Bone marrow smear: 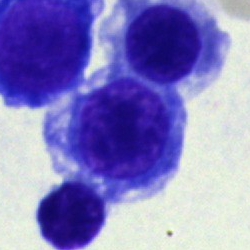
Morphological class — normoblast.